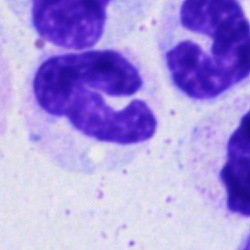 Cell: neutrophil (segmented).